Bone marrow aspirate smear: 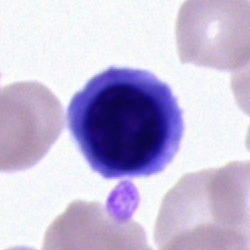 The cell shown is an erythroblast.